Bone marrow smear — 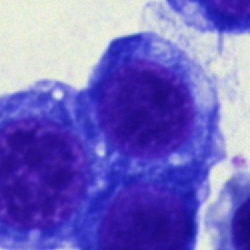
Cell type: normoblast.